Bone marrow aspirate smear; single-cell crop.
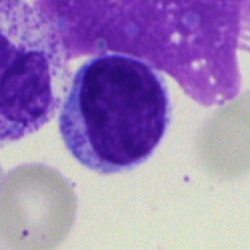Morphological class = lymphocyte.